Brightfield, 40× oil-immersion objective; bone marrow smear — 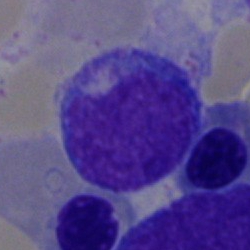
Cell at the center identified as a lymphocyte.